Bone marrow aspirate smear:
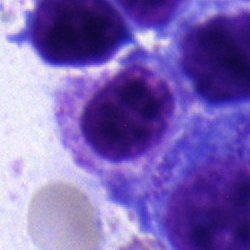 Showing a myelocyte.